Bone marrow smear. Cell of interest centered in the field
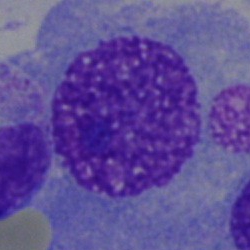

{"cell_type": "plasma cell", "lineage": "lymphoid"}